Bone marrow aspirate smear; field centered on one cell; May-Grünwald-Giemsa/Pappenheim stain:
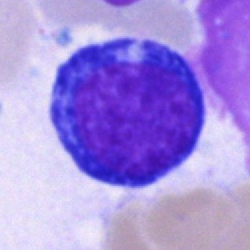Morphology → nucleated red cell.